Bone marrow aspirate smear
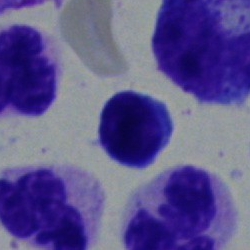
{"cell_type": "lymphocyte", "lineage": "lymphoid"}